Bone marrow smear · brightfield, 40× oil-immersion objective
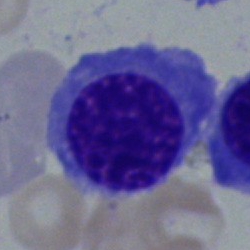 The cell type is erythroblast.